Bone marrow smear
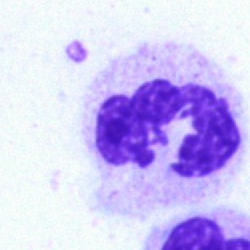
Cell — polymorphonuclear neutrophil.